Bone marrow smear
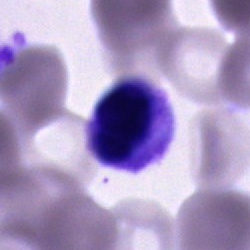Morphology consistent with an unidentifiable cell.